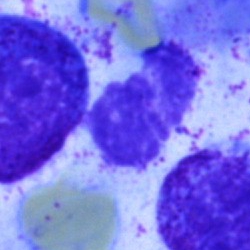
Showing an artifact.